Field centered on one cell · MGG-stained · bone marrow smear — 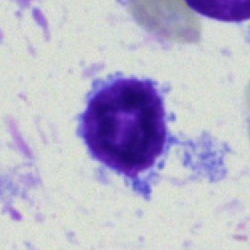

Morphology consistent with a lymphocyte.